250×250 px; bone marrow aspirate smear: 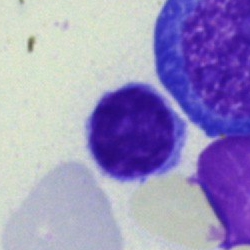
Q: Which cell type is shown here?
A: A lymphocyte.